Peripheral blood film: 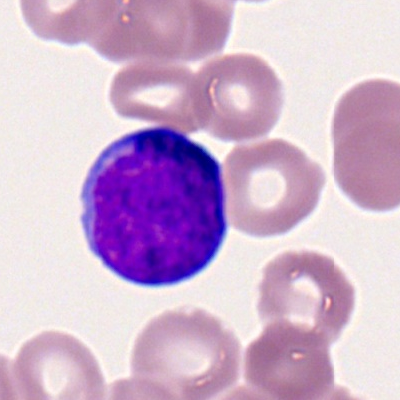{"cell_type": "myeloid blast", "lineage": "myeloid"}